Bone marrow smear: 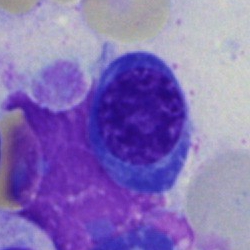Impression → nucleated red cell.